Bone marrow smear: 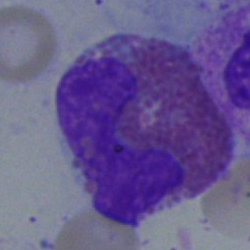
An eosinophilic granulocyte.